Bone marrow aspirate smear. Pappenheim-stained — 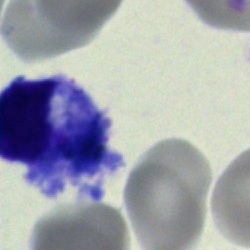
This is an artifact.